Bone marrow aspirate smear. Field centered on one cell. 40× objective, oil immersion: 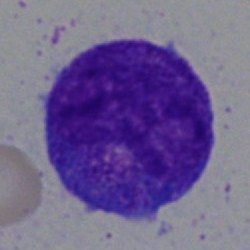
Specimen: bone marrow smear.
Classification: progranulocyte.